Bone marrow aspirate smear; brightfield, 40× oil-immersion objective:
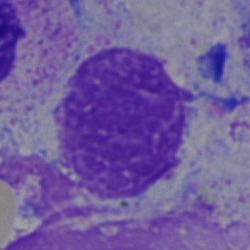

This is an artefact.